Bone marrow smear; brightfield microscopy, 40× oil immersion — 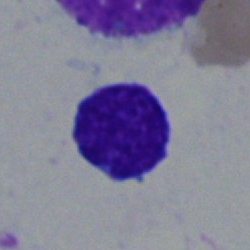

The cell is lymphocyte.